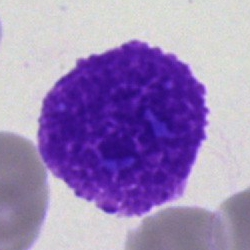 Specimen: bone marrow aspirate smear.
Classification: artifact.